Peripheral blood film · 100× oil immersion, 14.14 px/µm.
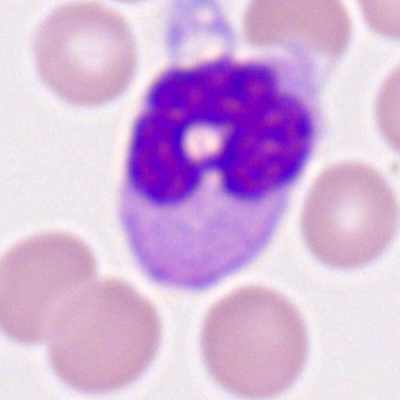

Morphological class: monocyte.